Bone marrow aspirate smear — 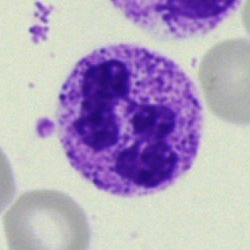Segmented neutrophil.